Brightfield microscopy, 40× oil immersion · bone marrow aspirate smear · MGG-stained: 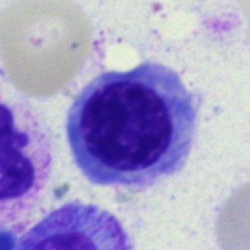
Q: What type of cell is this?
A: Erythroblast.